Bone marrow aspirate smear:
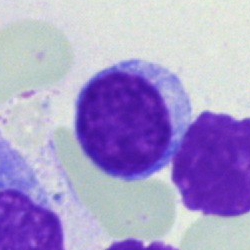

Q: What is the morphological classification of this cell?
A: This is a lymphocyte.